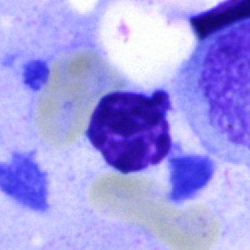
Q: What is shown here?
A: Artefact.